Bone marrow aspirate smear
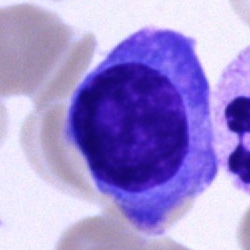
{"cell_type": "plasma cell", "lineage": "lymphoid"}